250×250. Bone marrow smear: 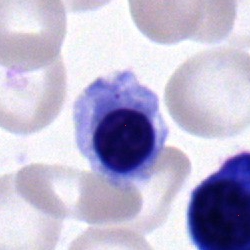Morphology consistent with an erythroblast.